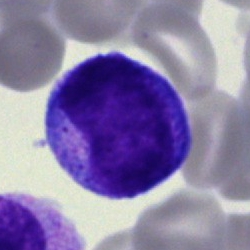
Lymphocyte.